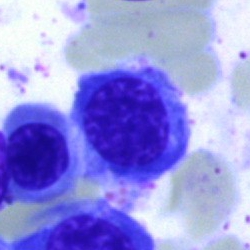

Specimen: bone marrow aspirate smear.
Cell type: nucleated red cell.